Bone marrow aspirate smear · image size 250×250 — 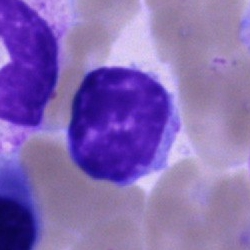

The classification is plasma cell.